Image size 250×250 · bone marrow aspirate smear: 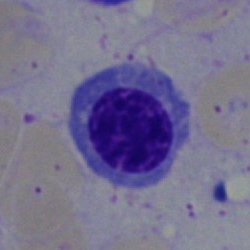

Showing a nucleated red cell.